Bone marrow smear: 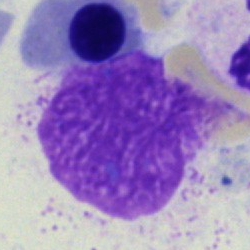

Cell type = artifact.